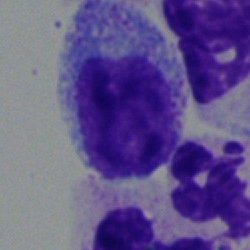 Cell type = myelocyte.